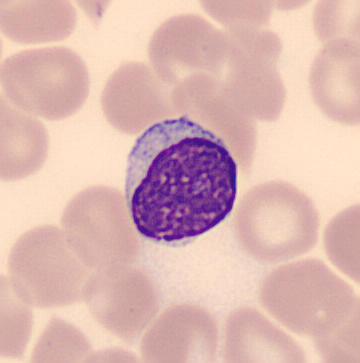
{"cell_type": "lymphocyte", "lineage": "lymphoid"}
Peripheral blood smear.